Bone marrow aspirate smear: 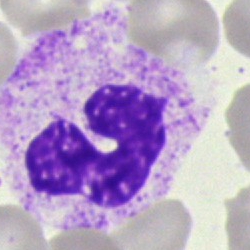 Classification = band-form neutrophil.